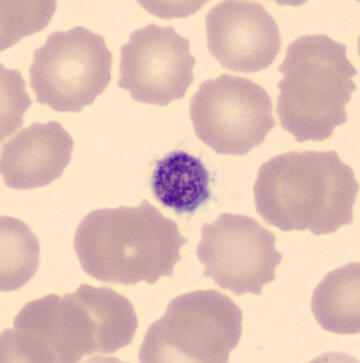Morphology — thrombocyte.

Peripheral blood film.